Bone marrow smear · image size 250×250 · field centered on one cell
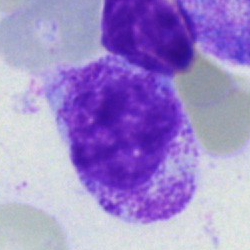
A myelocyte.